Bone marrow smear.
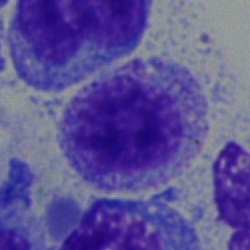
Specimen: bone marrow smear.
Classification: myelocyte.